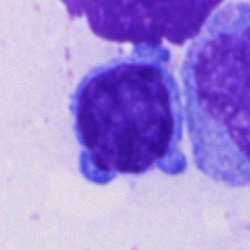

Morphological class — lymphocyte.